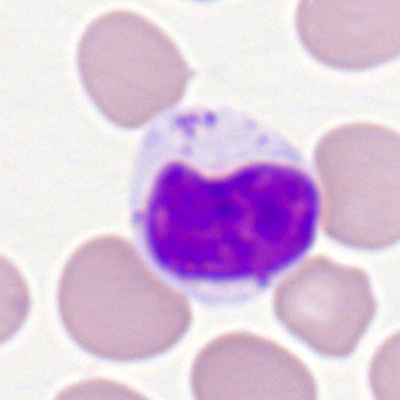

Q: Identify the cell.
A: This is a typical lymphocyte.